Bone marrow smear:
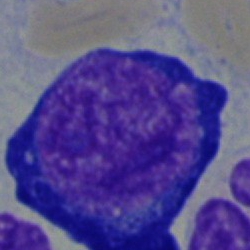

Morphological class: proerythroblast.